Bone marrow smear. Brightfield microscopy, 40× oil immersion:
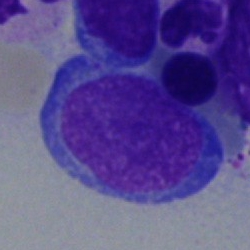The cell is blast cell.